Bone marrow aspirate smear — 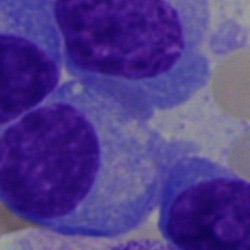 Morphology — plasma cell.